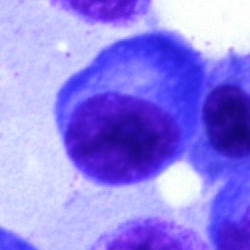 The cell shown is a plasmacyte.